250×250 px. Bone marrow smear — 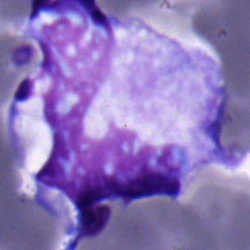 Q: Identify the cell.
A: A monocyte.